Bone marrow smear.
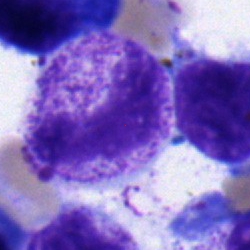
Q: What is shown here?
A: Neutrophil (segmented).